Peripheral blood smear; field centered on one cell; 400 by 400 pixels.
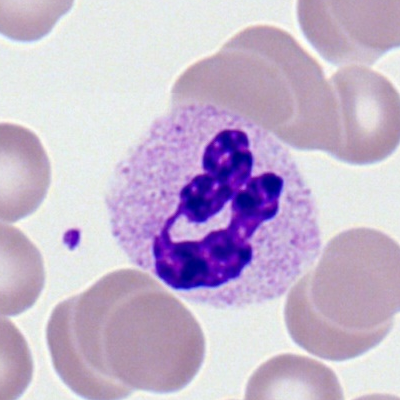

The morphological class is polymorphonuclear neutrophil.